Bone marrow smear. Brightfield, 40× oil-immersion objective: 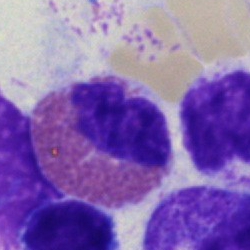

Morphological class = eosinophilic granulocyte.